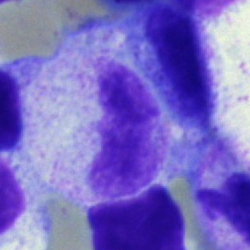Morphological class — metamyelocyte.